40× oil immersion; bone marrow aspirate smear:
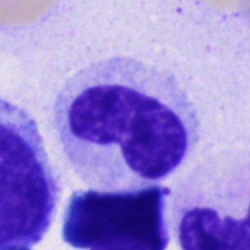Showing a metamyelocyte.